Bone marrow smear; Pappenheim-stained:
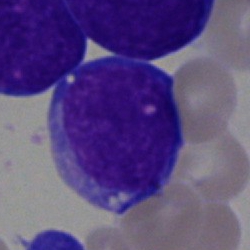

Specimen: bone marrow smear.
Cell: blast cell.